250×250 · bone marrow smear.
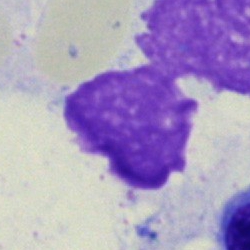 {"cell_type": "artefact"}